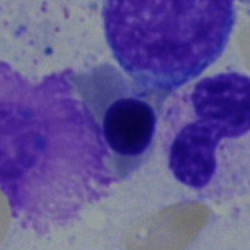Bone marrow aspirate smear, cell at the center — nucleated red cell.